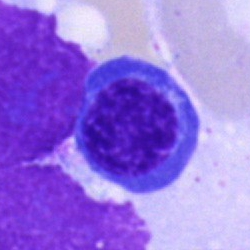Bone marrow aspirate smear, cell at the center — nucleated red cell.